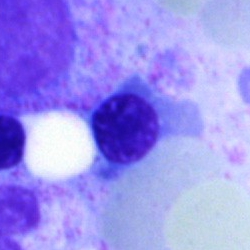

Cell = nucleated red cell.